Bone marrow aspirate smear. 40× oil immersion:
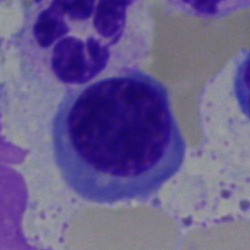 The cell is erythroblast.